Bone marrow smear — 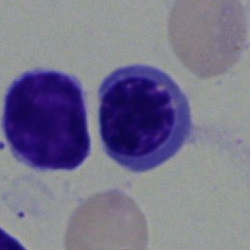 Specimen: bone marrow smear.
Morphological class: normoblast.